Bone marrow aspirate smear — 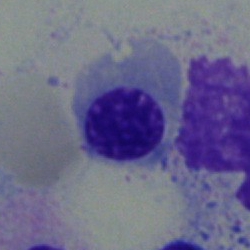

Q: What is shown here?
A: An erythroblast.